Bone marrow smear
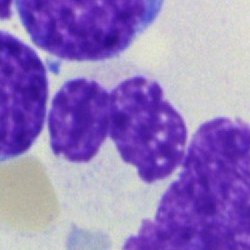A neutrophil (segmented).